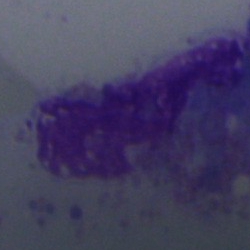 Classification — artifact.